Peripheral blood smear: 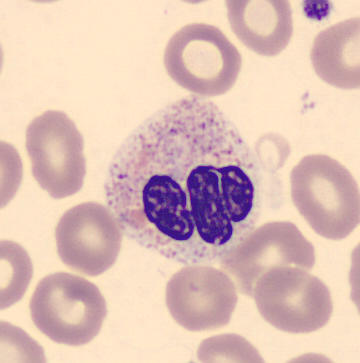Neutrophil (segmented).